Bone marrow aspirate smear; 40× objective, oil immersion: 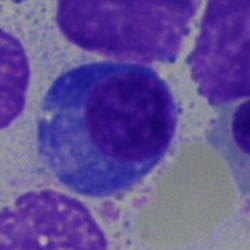 Q: What cell is this?
A: It is a plasma cell.